Bone marrow smear: 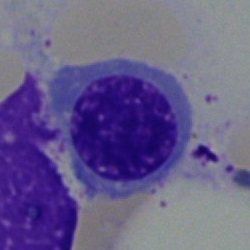Nucleated red blood cell.